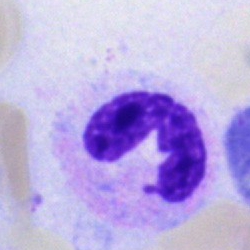 Single-cell crop from a bone marrow smear: neutrophil (segmented).